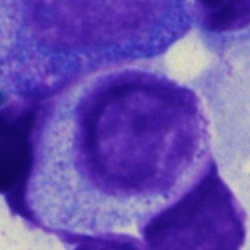

{"cell_type": "myelocyte"}